Bone marrow aspirate smear.
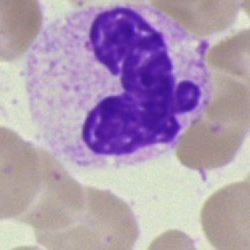
The cell type is polymorphonuclear neutrophil.